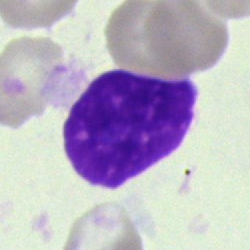

Specimen: bone marrow smear.
Morphological class: artifact.